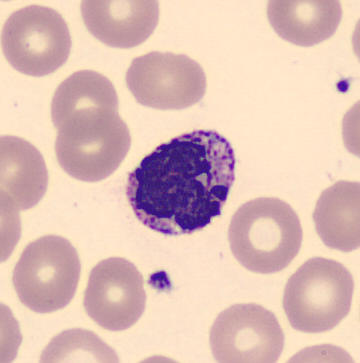 This is a basophil. Peripheral blood film.